Bone marrow smear · Pappenheim-stained · brightfield, 40× oil-immersion objective — 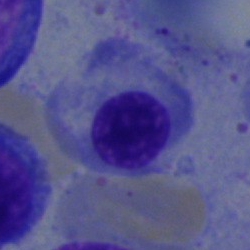
Cell = normoblast.